Bone marrow smear. Single-cell crop. Brightfield microscopy, 40× oil immersion.
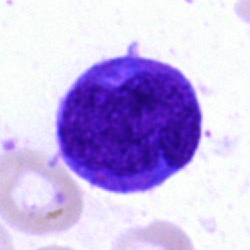Showing a blast.